Bone marrow aspirate smear · image size 250×250.
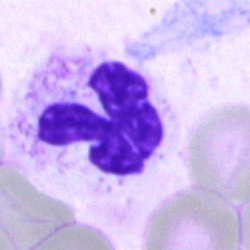

Impression — segmented neutrophil.